40× objective, oil immersion. Bone marrow smear
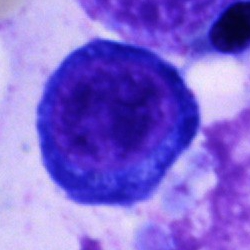

Q: What type of cell is this?
A: It is a proerythroblast.